Bone marrow aspirate smear: 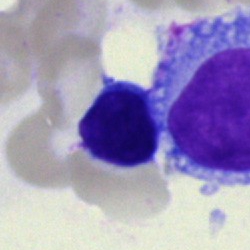
Impression — lymphocyte.